Bone marrow aspirate smear — 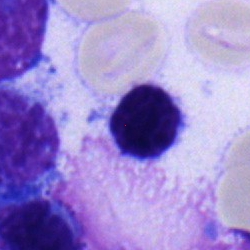 Impression → lymphocyte.